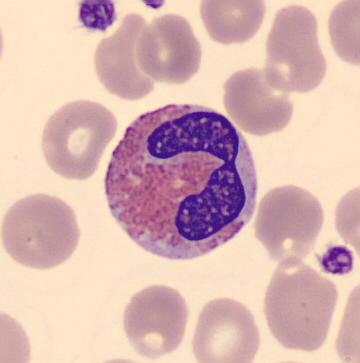

Specimen: peripheral blood film.
Morphological class: eosinophilic granulocyte.
Lineage: myeloid.